Bone marrow aspirate smear
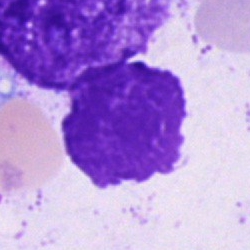

Cell — artifact.